Brightfield, 40× oil-immersion objective. Pappenheim-stained. Bone marrow aspirate smear
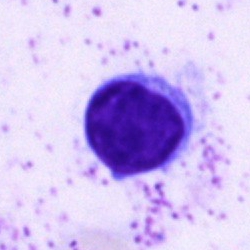
Specimen: bone marrow smear.
Morphological class: lymphocyte.